Bone marrow smear. 250×250. May-Grünwald-Giemsa/Pappenheim stain.
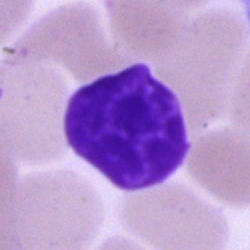

This is an artefact.